Bone marrow smear. Brightfield, 40× oil-immersion objective:
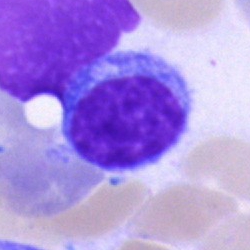

Q: Which cell type is shown here?
A: A lymphocyte.